May-Grünwald-Giemsa stain; single-cell crop; bone marrow smear — 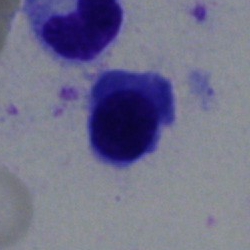 The cell shown is an erythroblast.